250×250 · brightfield, 40× oil-immersion objective · bone marrow aspirate smear
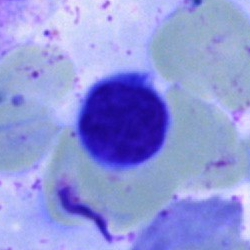
Q: What cell is this?
A: Lymphocyte.